Bone marrow aspirate smear · MGG-stained · 40× objective, oil immersion
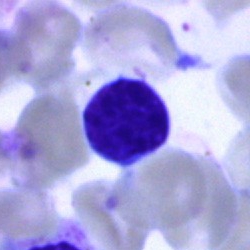

The cell type is lymphocyte.